Bone marrow aspirate smear.
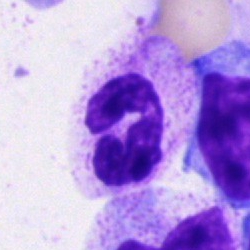 Q: Which cell type is shown here?
A: This is a polymorphonuclear neutrophil.